Bone marrow aspirate smear; 250×250 px.
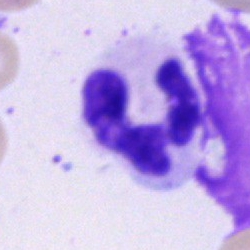This is a polymorphonuclear neutrophil.